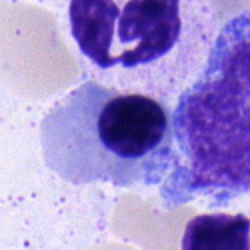 Specimen: bone marrow smear.
Cell type: nucleated red blood cell.
Lineage: erythroid.